Bone marrow smear:
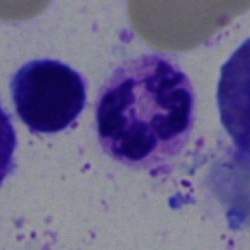 {"cell_type": "polymorphonuclear neutrophil"}